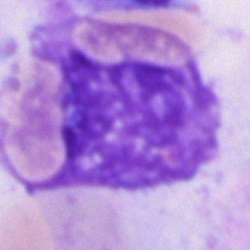
The cell shown is an artefact.